Bone marrow smear. Brightfield, 40× oil-immersion objective
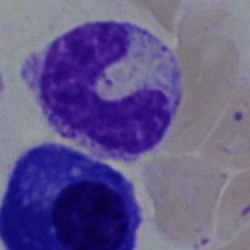
Classification: neutrophil (band).